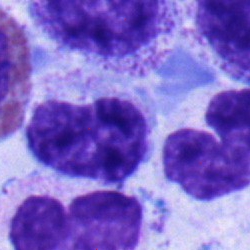Q: What is the morphological classification of this cell?
A: Myelocyte.